Bone marrow smear:
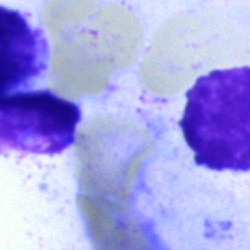
This is an artefact.